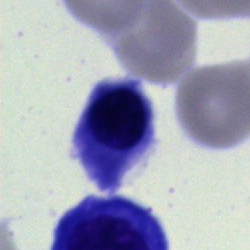

A nucleated red blood cell.